Bone marrow aspirate smear
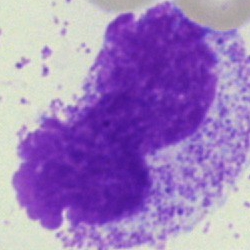Q: What is shown here?
A: Artifact.